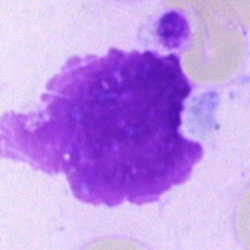
Specimen: bone marrow smear.
Cell type: artifact.